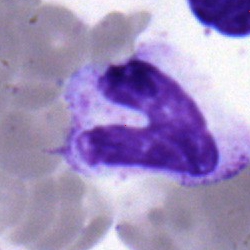
The classification is segmented neutrophil.